May-Grünwald-Giemsa/Pappenheim stain. Bone marrow smear: 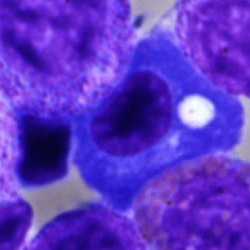
Classification: plasma cell.